Peripheral blood smear: 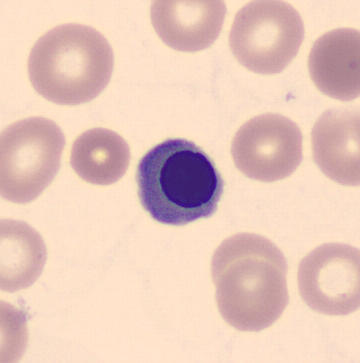Classification: nucleated red blood cell.